100× objective, oil immersion. Peripheral blood smear. Romanowsky-stained: 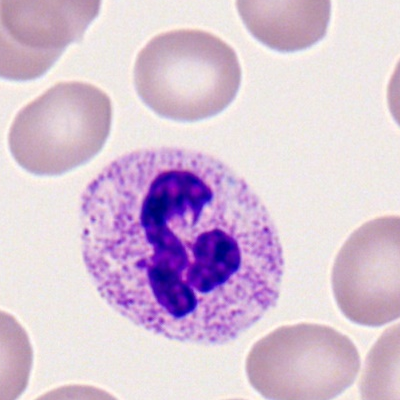This is a polymorphonuclear neutrophil.